Bone marrow aspirate smear
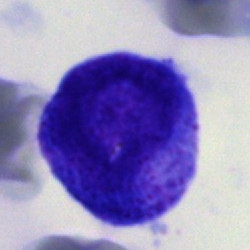
Classification = progranulocyte.